May-Grünwald-Giemsa/Pappenheim stain; field centered on one cell; bone marrow aspirate smear.
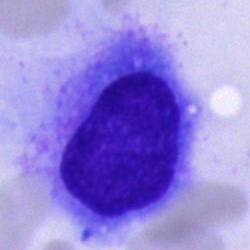 This is an artefact.